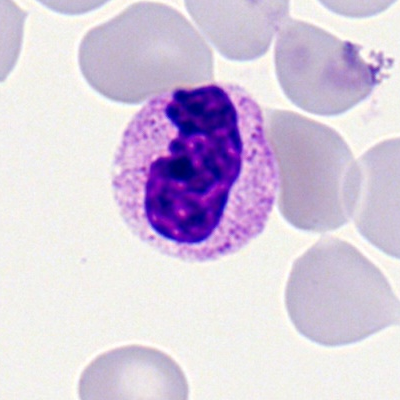Morphological class: neutrophil (segmented).